Bone marrow aspirate smear — 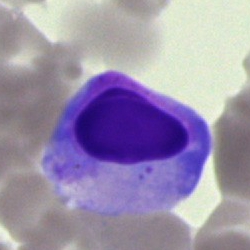Specimen: bone marrow aspirate smear.
Cell: artefact.